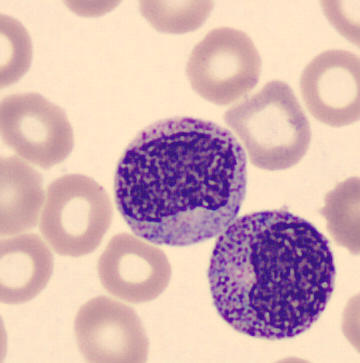

Cell at the center identified as a metamyelocyte.

Acquisition: Peripheral blood smear · MGG stain.